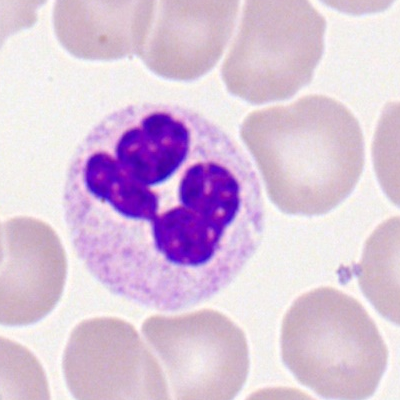
This is a segmented neutrophil.